Bone marrow aspirate smear. Cropped around one cell:
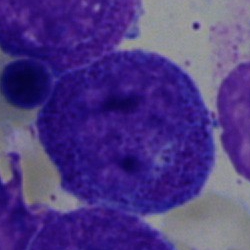
The cell is promyelocyte.